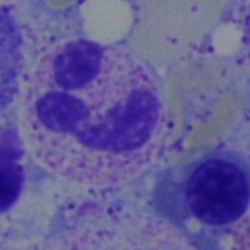
Single-cell crop from a bone marrow smear: polymorphonuclear neutrophil.